Bone marrow aspirate smear
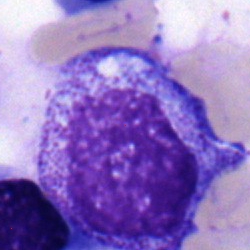 Q: What type of cell is this?
A: This is a myelocyte.